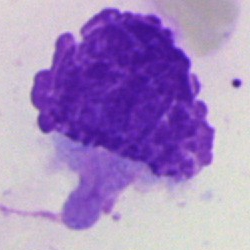

An artifact on a bone marrow smear.